Bone marrow smear; 250×250 px; MGG-stained.
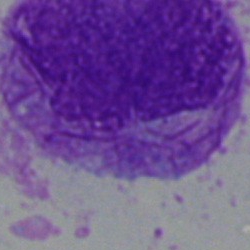

This is a cell with bundled Auer rods.